Bone marrow aspirate smear
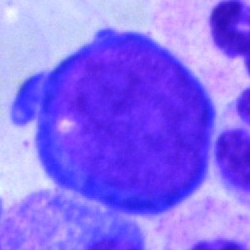
The cell type is pronormoblast.